Pappenheim-stained · 40× oil immersion · bone marrow aspirate smear:
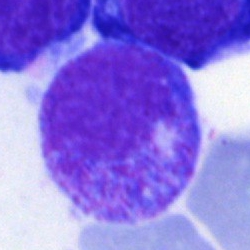

This is a promyelocyte.